Bone marrow aspirate smear
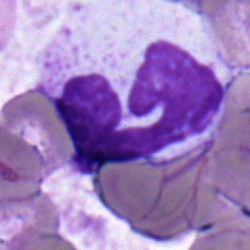

The cell shown is a segmented neutrophil.